Bone marrow smear.
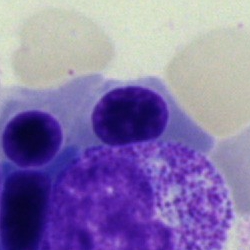 Classification — erythroblast.